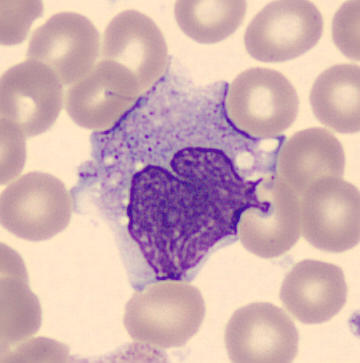
Field centered on one cell. Peripheral blood smear. {"cell_type": "monocyte"}